Bone marrow aspirate smear. Cropped around one cell
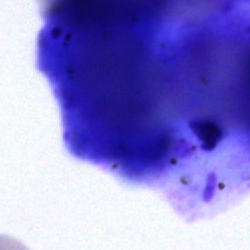Specimen: bone marrow smear.
Cell type: artifact.